Bone marrow aspirate smear — 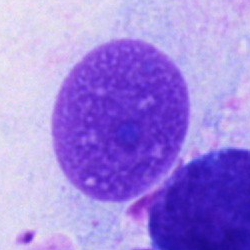

{"cell_type": "artefact"}